Bone marrow smear — 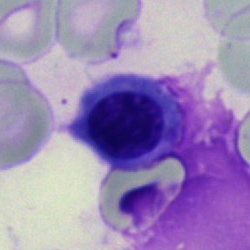Showing a nucleated red blood cell.